Bone marrow smear — 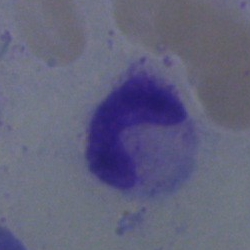The cell shown is a neutrophil (segmented).